Bone marrow smear — 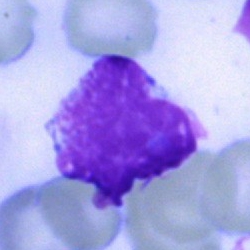{"cell_type": "artefact"}